Bone marrow smear.
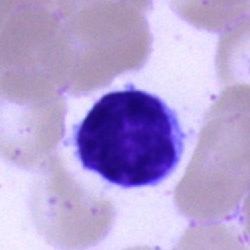
Lymphocyte.